Cropped around one cell. Bone marrow aspirate smear: 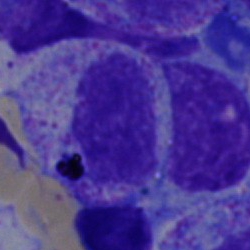 Showing a myelocyte.